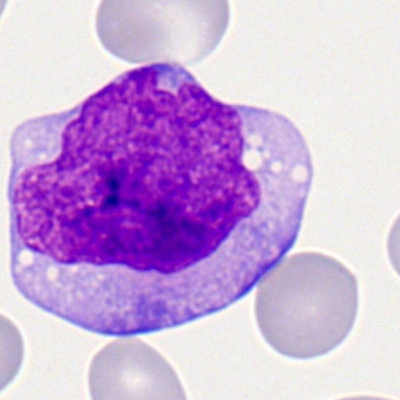
Classification: myeloblast.